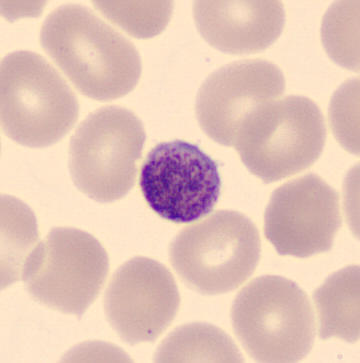 Impression — platelet.
Preparation: Peripheral blood film.